Bone marrow aspirate smear. 40× oil immersion. Cropped around one cell.
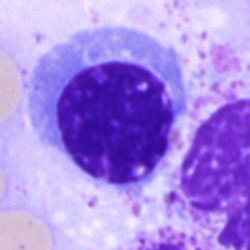

Specimen: bone marrow smear.
Classification: normoblast.
Lineage: erythroid.